Bone marrow smear; cell of interest centered in the field
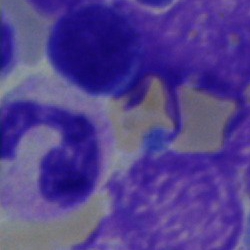
The cell shown is a polymorphonuclear neutrophil.